Bone marrow aspirate smear: 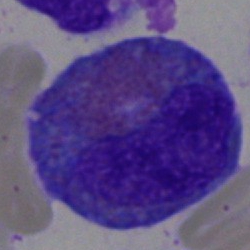

Impression → eosinophil.